Cropped around one cell. Bone marrow smear: 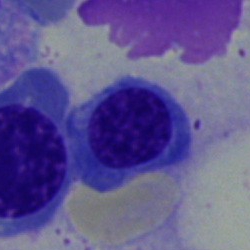Q: What cell is this?
A: A normoblast.